Peripheral blood smear.
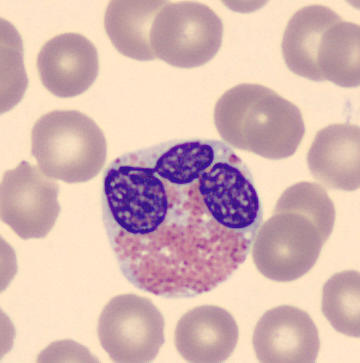

Q: Which cell type is shown here?
A: An eosinophilic granulocyte.